100× oil immersion · peripheral blood smear: 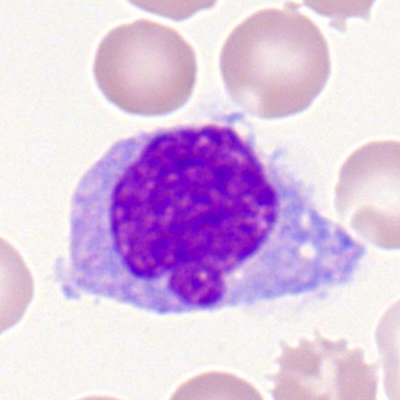

Impression — monocyte.